Bone marrow aspirate smear: 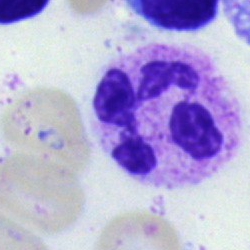
A neutrophil (segmented).